Brightfield microscopy, 40× oil immersion; bone marrow smear.
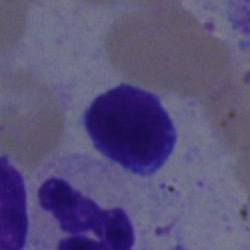 Cell = lymphocyte.